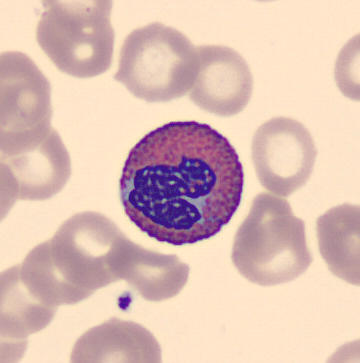

Single-cell crop from a peripheral blood smear: eosinophil.